Bone marrow aspirate smear.
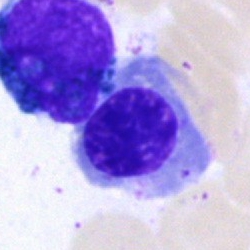
This is a nucleated red blood cell.